Romanowsky-type stain. Peripheral blood film.
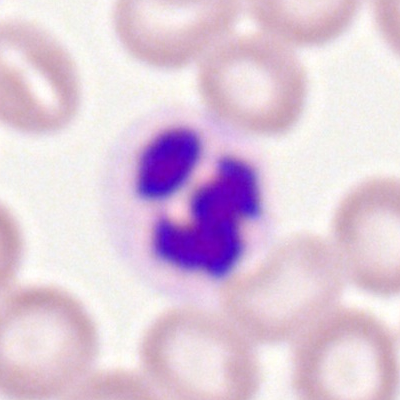

Showing a neutrophil (segmented).